Bone marrow aspirate smear:
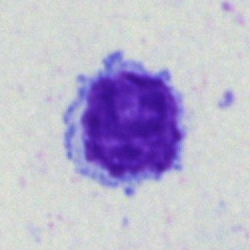
The cell shown is a lymphocyte.